Bone marrow smear.
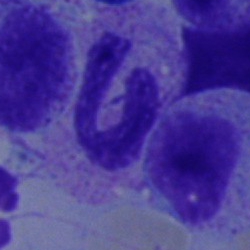 Cell = neutrophil (band).